Bone marrow aspirate smear: 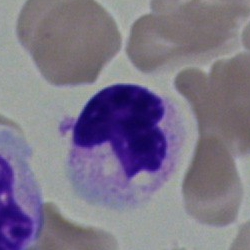

Q: What is shown here?
A: It is a neutrophil (segmented).